Bone marrow smear.
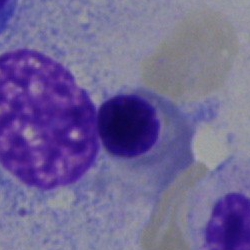Impression → normoblast.